Bone marrow aspirate smear
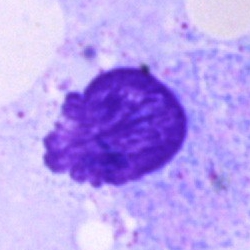 Q: What is shown here?
A: This is an artifact.